Bone marrow aspirate smear: 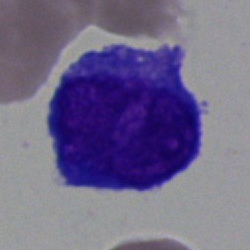 Morphological class: blast.